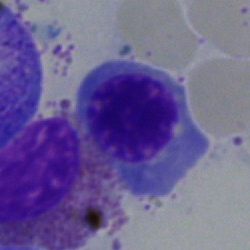Morphological class: nucleated red cell.